Bone marrow smear; single-cell crop — 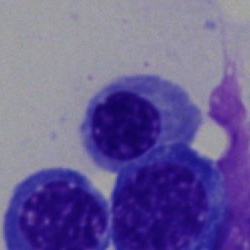
Specimen: bone marrow smear.
Cell type: nucleated red blood cell.